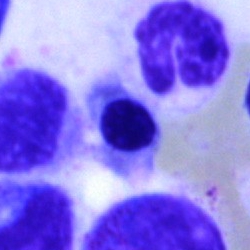
Q: What is shown here?
A: This is a normoblast.